Bone marrow aspirate smear
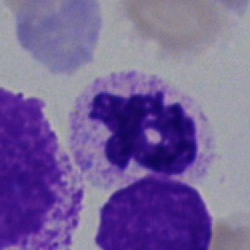Morphological class = polymorphonuclear neutrophil.